Bone marrow aspirate smear:
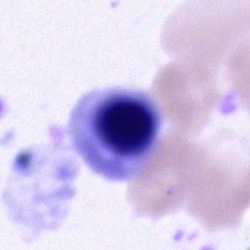 Q: Which cell type is shown here?
A: Erythroblast.